Bone marrow aspirate smear · single-cell crop · May-Grünwald-Giemsa stain.
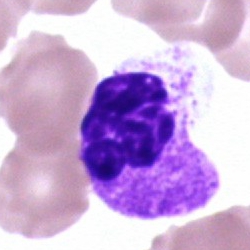 Q: Identify the cell.
A: Neutrophil (segmented).